Bone marrow aspirate smear.
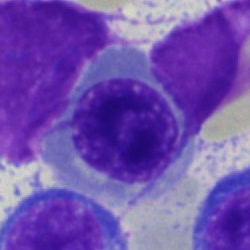
Cell type — erythroblast.